Bone marrow smear. MGG-stained. 250 by 250 pixels:
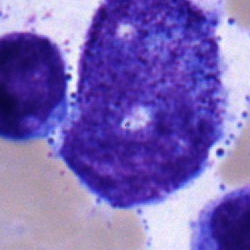 {"cell_type": "progranulocyte", "lineage": "myeloid"}